Peripheral blood smear:
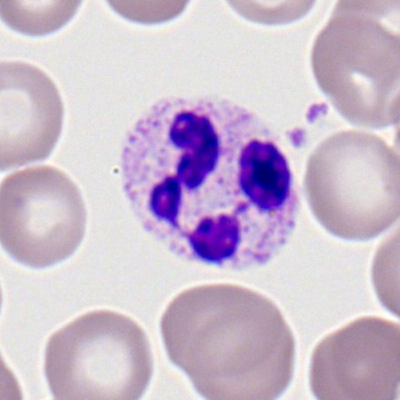A polymorphonuclear neutrophil.